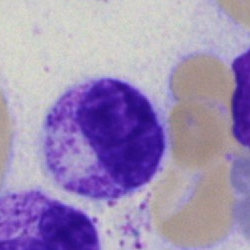
The classification is myelocyte.